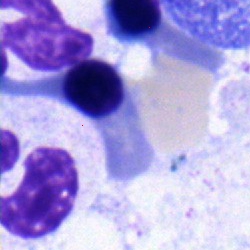Nucleated red cell.